Bone marrow aspirate smear.
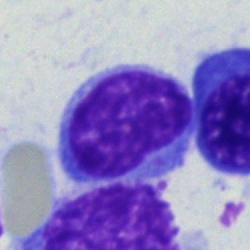This is a lymphocyte.